Bone marrow aspirate smear: 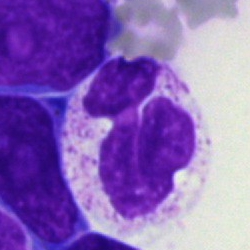Q: Which cell type is shown here?
A: This is a neutrophil (segmented).